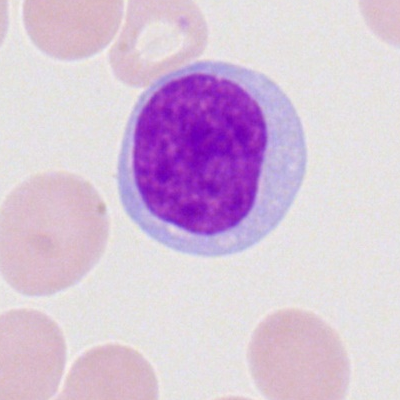

Q: What is shown here?
A: This is a typical lymphocyte.